Bone marrow aspirate smear.
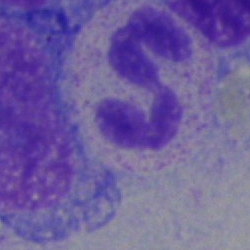 Specimen: bone marrow aspirate smear.
Cell type: neutrophil (segmented).
Lineage: myeloid.